Bone marrow smear:
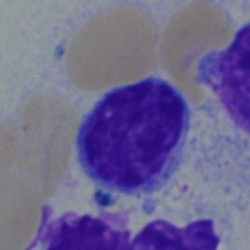
Q: Which cell type is shown here?
A: A lymphocyte.